Bone marrow smear; brightfield, 40× oil-immersion objective.
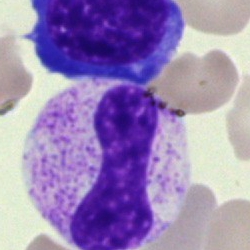
The morphological class is stab cell.